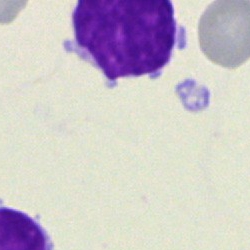Classification = lymphocyte.